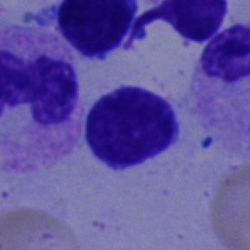
Bone marrow aspirate smear, cell at the center — lymphocyte.